Bone marrow aspirate smear.
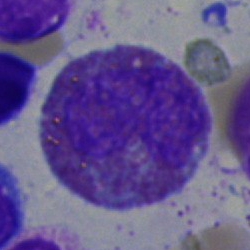Specimen: bone marrow smear.
Cell: eosinophilic granulocyte.
Lineage: myeloid.